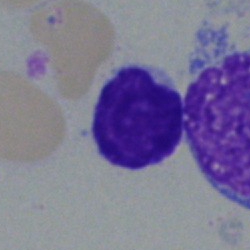
Specimen: bone marrow aspirate smear.
Cell: lymphocyte.